Bone marrow aspirate smear; field centered on one cell — 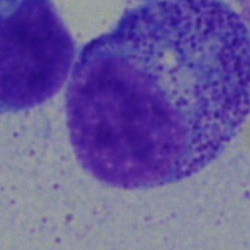
Specimen: bone marrow smear.
Morphological class: myelocyte.
Lineage: myeloid.